Bone marrow smear.
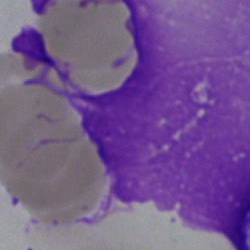Impression — artifact.